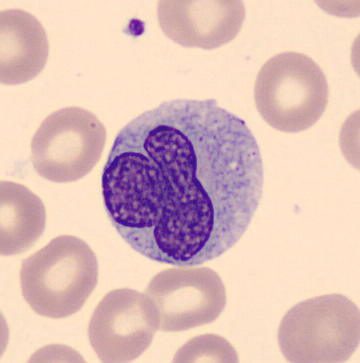

Q: Which cell type is shown here?
A: This is a monocyte.

Peripheral blood film · 360×363.